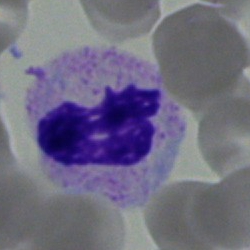 Specimen: bone marrow aspirate smear.
Morphological class: segmented neutrophil.
Lineage: myeloid.